Bone marrow smear: 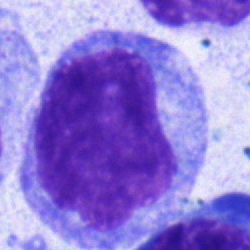 Cell: progranulocyte.